Bone marrow smear:
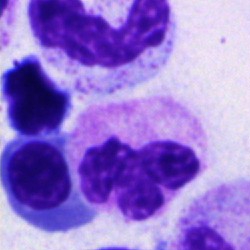 Classification = polymorphonuclear neutrophil.